Cell of interest centered in the field · peripheral blood smear: 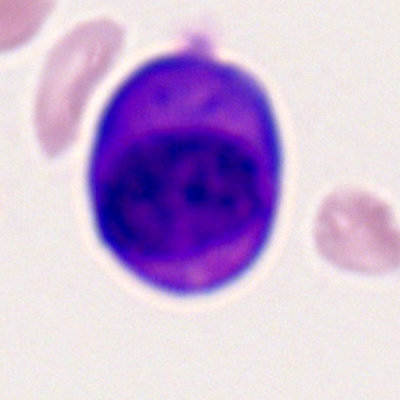
Specimen: peripheral blood film.
Classification: myeloblast.